Bone marrow smear
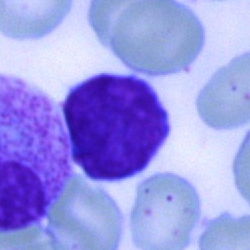 This is a lymphocyte.